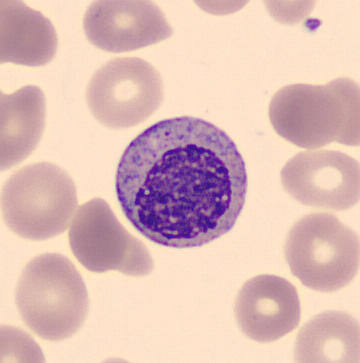Q: What cell is this?
A: This is a myelocyte.

Acquisition: Peripheral blood smear.